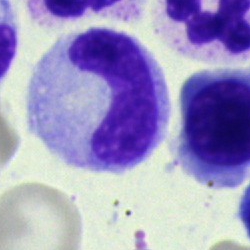A neutrophil (band).